Bone marrow smear: 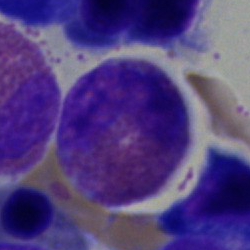
Morphology consistent with an eosinophil.